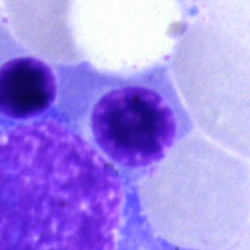 Bone marrow aspirate smear, cell at the center — nucleated red cell.